Bone marrow smear; 40× objective, oil immersion
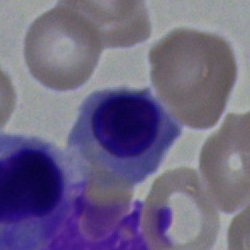

The cell shown is an erythroblast.